Bone marrow smear.
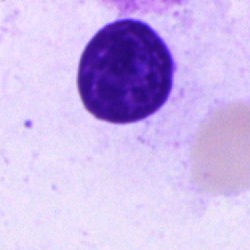Showing an artefact.